Bone marrow smear.
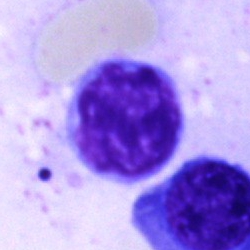Morphology → lymphocyte.